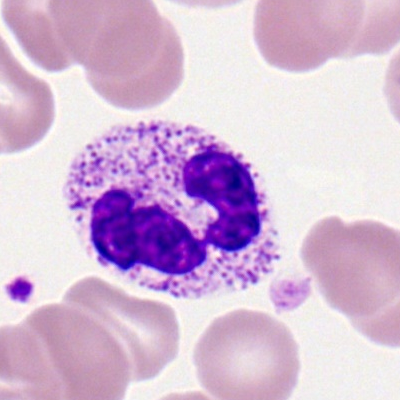 Peripheral blood film, cell at the center — polymorphonuclear neutrophil.